Bone marrow smear — 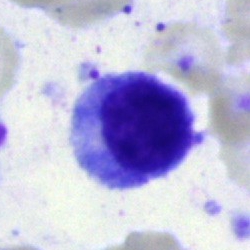 Cell = unidentifiable cell.